Bone marrow aspirate smear
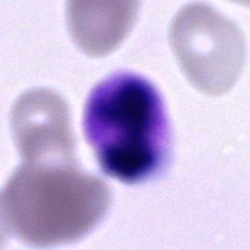Impression → neutrophil (segmented).